40× oil immersion. Bone marrow smear.
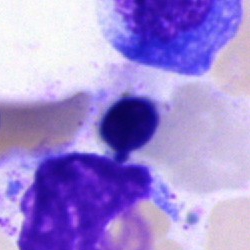
Artefact.